Bone marrow aspirate smear; MGG-stained; 40× objective, oil immersion
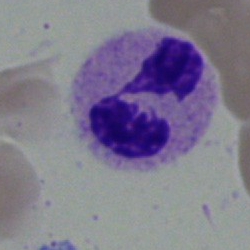
Cell type: neutrophil (segmented).